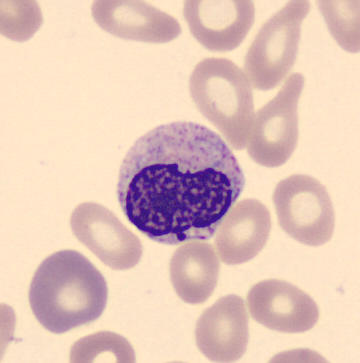
360×363. Specimen: peripheral blood film.
Cell: metamyelocyte.